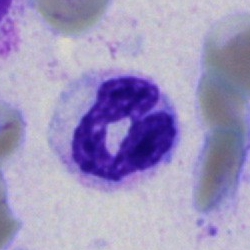Bone marrow aspirate smear, cell at the center — segmented neutrophil.